Bone marrow smear:
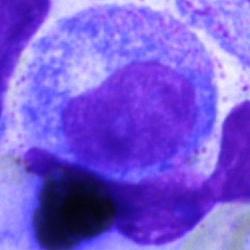
Impression — promyelocyte.